Bone marrow smear; field centered on one cell; brightfield microscopy, 40× oil immersion.
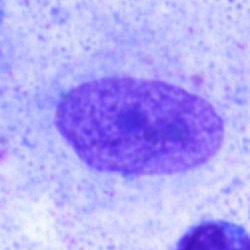
Impression — artifact.